Peripheral blood film
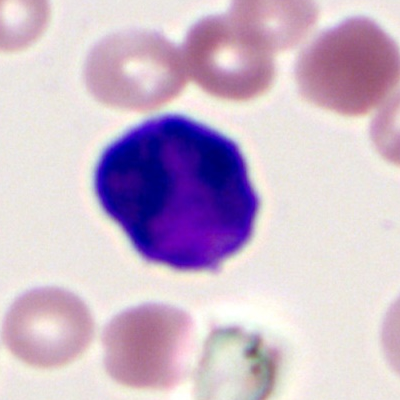

Classification — myeloid blast.